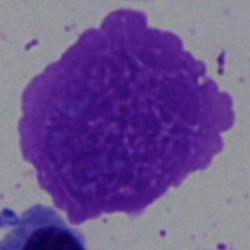

Impression — artifact.